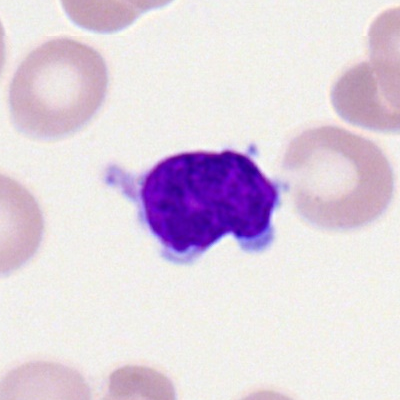
The cell shown is a typical lymphocyte.